Bone marrow smear:
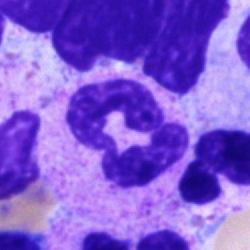
Cell at the center identified as a polymorphonuclear neutrophil.